Bone marrow smear:
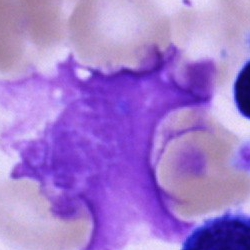

Morphological class: artifact.